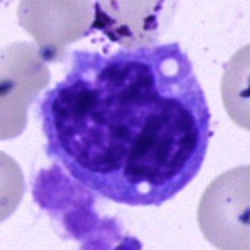
Q: Which cell type is shown here?
A: Monocyte.